Peripheral blood smear
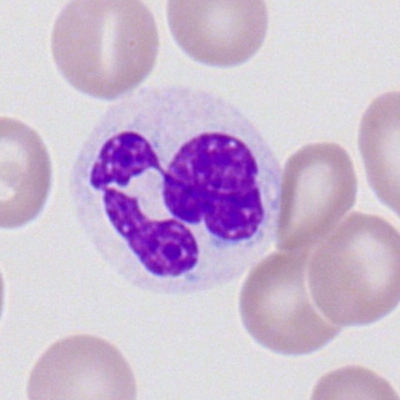Showing a segmented neutrophil.